Bone marrow aspirate smear
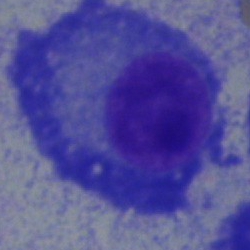

Cell type = plasma cell.